Bone marrow aspirate smear.
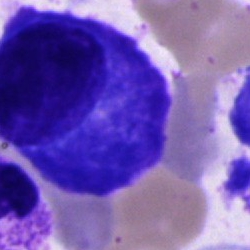Q: What type of cell is this?
A: Plasmacyte.